Field centered on one cell; bone marrow smear; 250 by 250 pixels: 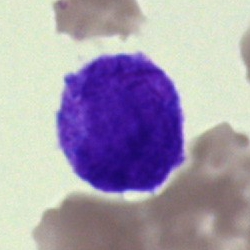 A blast.